Peripheral blood film; 100× objective, oil immersion.
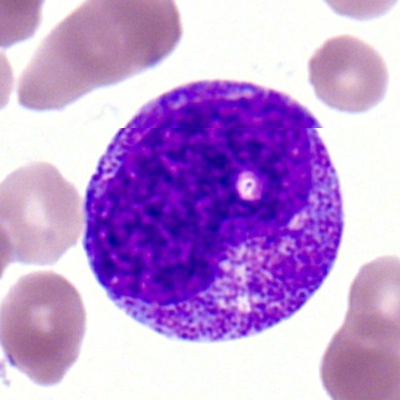Showing a myelocyte.